Bone marrow aspirate smear; 40× oil immersion.
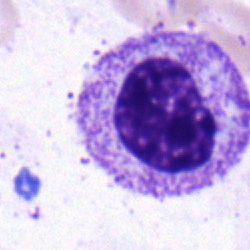

Specimen: bone marrow aspirate smear.
Cell: myelocyte.
Lineage: myeloid.